Bone marrow aspirate smear.
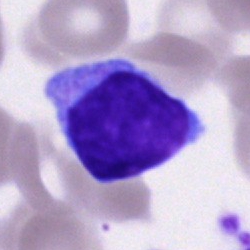Morphology consistent with a lymphocyte.